Bone marrow smear
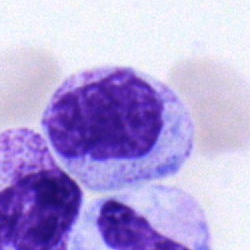Q: Which cell type is shown here?
A: A myelocyte.